Bone marrow aspirate smear
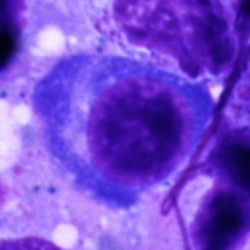

The morphological class is plasma cell.